Bone marrow aspirate smear
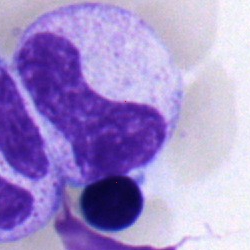
Cell at the center identified as a neutrophil (band).